Bone marrow aspirate smear.
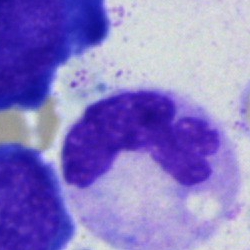
The cell shown is a neutrophil (segmented).